Bone marrow aspirate smear. Cropped around one cell. Brightfield, 40× oil-immersion objective.
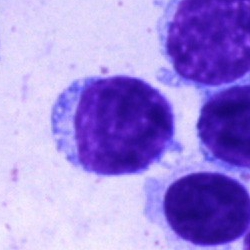

Cell = lymphocyte.